250 by 250 pixels. Bone marrow aspirate smear — 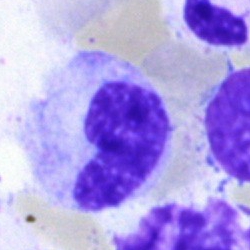

Classification = band neutrophil.